Bone marrow aspirate smear.
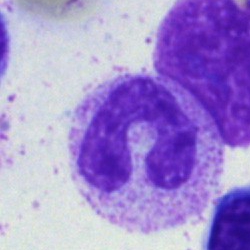 Morphological class = band-form neutrophil.